Bone marrow smear; 40× objective, oil immersion; 250×250 px.
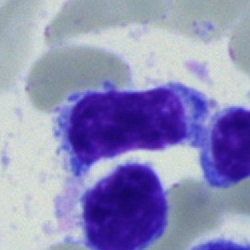{"cell_type": "lymphocyte", "lineage": "lymphoid"}